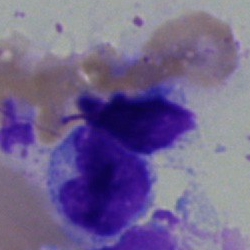 Single-cell crop from a bone marrow smear: lymphocyte.